Bone marrow smear — 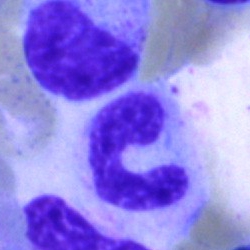
Cell type: band-form neutrophil.